40× oil immersion · bone marrow smear:
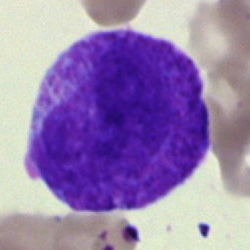 Impression → blast cell.